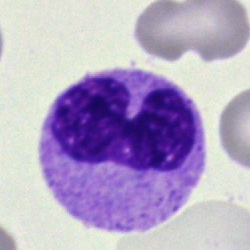 Q: Which cell type is shown here?
A: It is a band-form neutrophil.